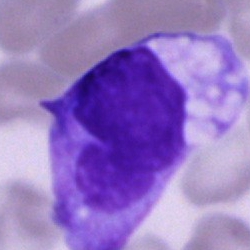Impression → monocyte.